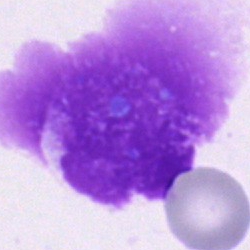
Q: What is shown here?
A: This is an artifact.